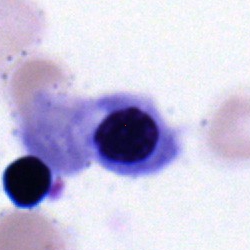

A nucleated red blood cell on a bone marrow smear.